Bone marrow aspirate smear. Cropped around one cell. 250×250
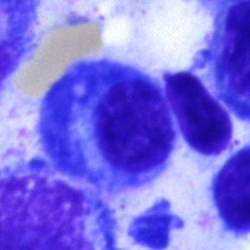

Morphology → plasmacyte.